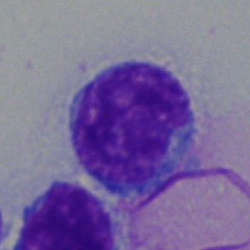Specimen: bone marrow smear.
Cell type: lymphocyte.